Bone marrow aspirate smear
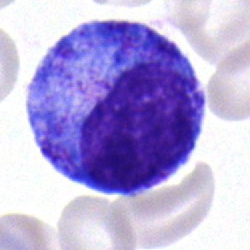

Q: Identify the cell.
A: This is a progranulocyte.